Pappenheim-stained. Bone marrow smear — 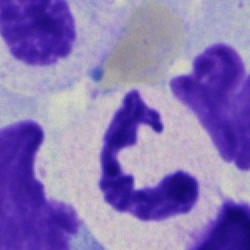 Polymorphonuclear neutrophil.